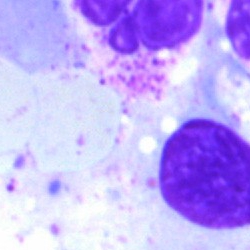
Cell at the center identified as an artifact.